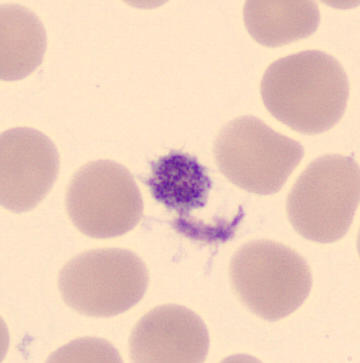 Image: CellaVision DM96 digital cell image. 360×363. Peripheral blood film.

The classification is thrombocyte.